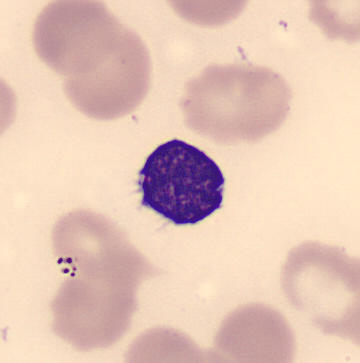
Identified as a lymphocyte.